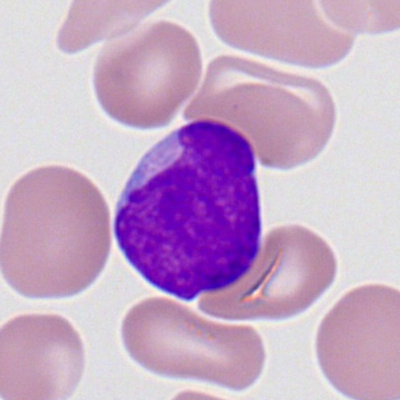

This is a myeloblast.